Bone marrow aspirate smear.
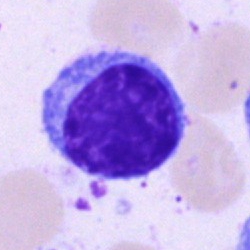
A lymphocyte.